Peripheral blood film; Romanowsky-stained
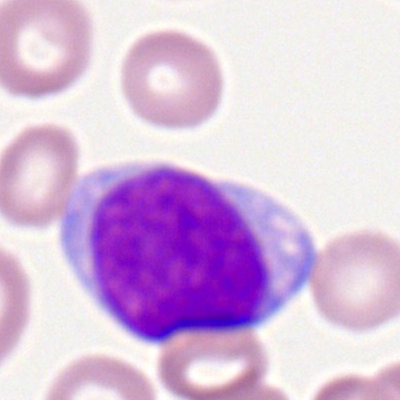Specimen: peripheral blood film.
Cell: myeloid blast.
Lineage: myeloid.